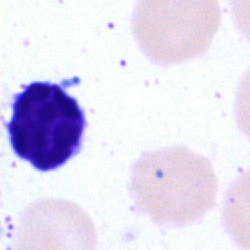Morphology consistent with a lymphocyte.